Bone marrow aspirate smear:
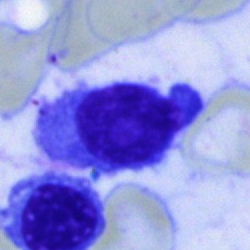 Cell = plasma cell.